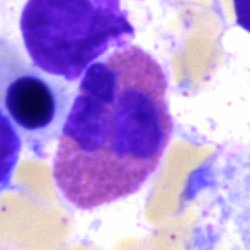

Morphology — eosinophilic granulocyte.